Bone marrow smear.
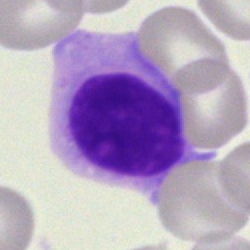

The cell is lymphocyte.